May-Grünwald-Giemsa stain. Bone marrow aspirate smear
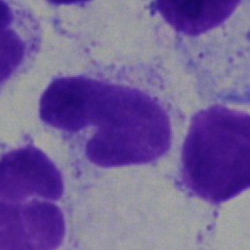 Morphological class = artifact.